Bone marrow smear · cell of interest centered in the field:
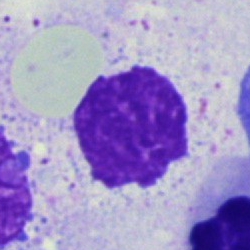
An artefact.